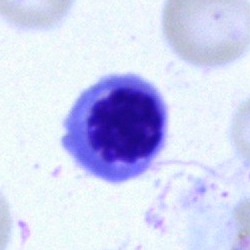 Q: What is shown here?
A: Erythroblast.